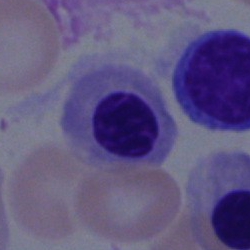Morphology — erythroblast.